Bone marrow smear. Cell of interest centered in the field
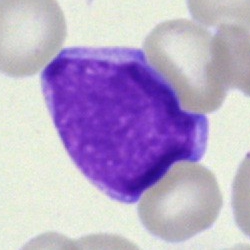

Cell at the center identified as a blast.